Romanowsky-type stain · peripheral blood smear — 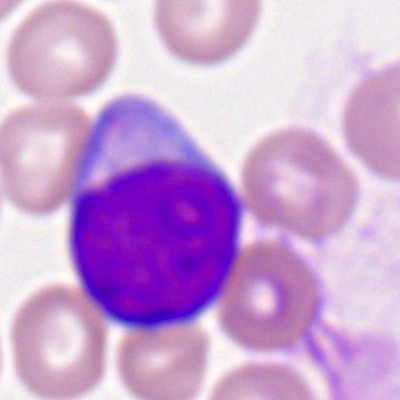
Specimen: peripheral blood film.
Classification: myeloblast.
Lineage: myeloid.